Bone marrow aspirate smear.
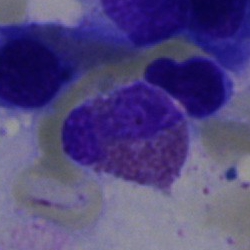Morphological class — eosinophilic granulocyte.